Bone marrow aspirate smear
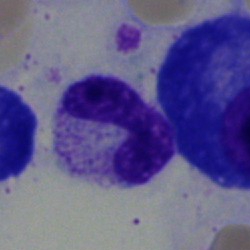
The cell shown is a neutrophil (segmented).